Bone marrow smear:
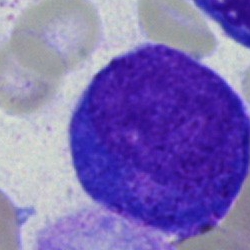
Cell — promyelocyte.